Field centered on one cell; bone marrow aspirate smear: 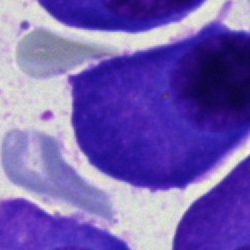
Morphology consistent with a plasmacyte.